Bone marrow aspirate smear · MGG-stained · cropped around one cell — 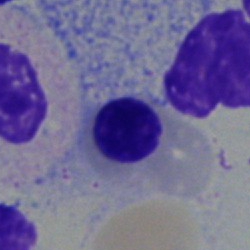
Cell: normoblast.